Bone marrow smear.
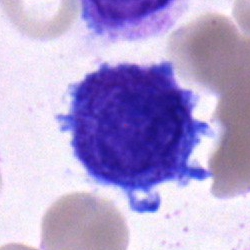Q: What type of cell is this?
A: A blast cell.